Bone marrow smear:
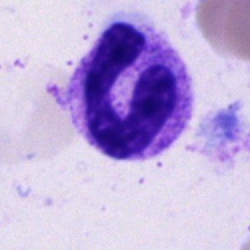Specimen: bone marrow aspirate smear.
Cell type: stab cell.
Lineage: myeloid.